Peripheral blood smear: 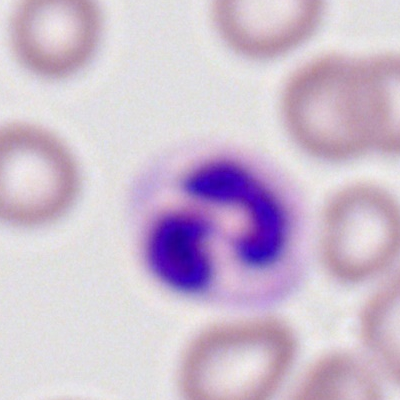
This is a neutrophil (segmented).